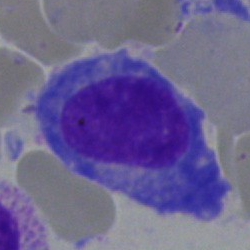
Q: Identify the cell.
A: Plasma cell.